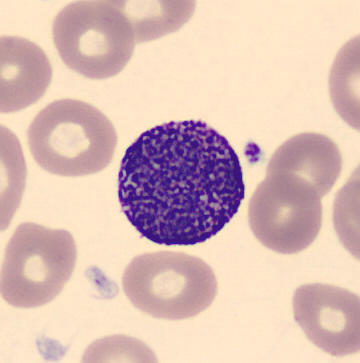
Classification: basophil. Image: Peripheral blood smear.